Bone marrow aspirate smear.
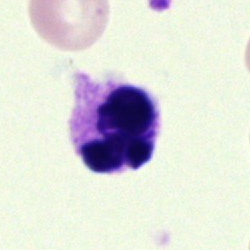Showing a polymorphonuclear neutrophil.